Peripheral blood film. Image size 400×400 — 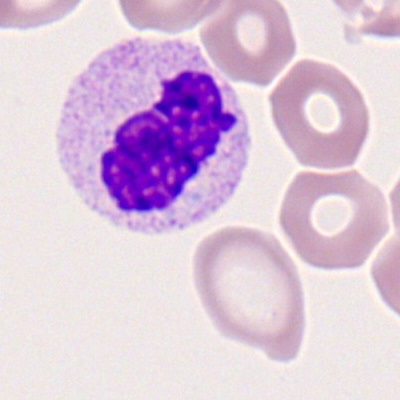
Impression → polymorphonuclear neutrophil.